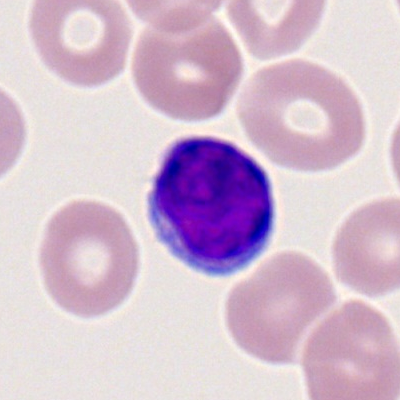

Classification: lymphocyte.